40× oil immersion. Bone marrow aspirate smear:
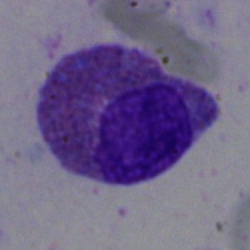 {"cell_type": "eosinophilic granulocyte"}